Cell of interest centered in the field. Bone marrow smear:
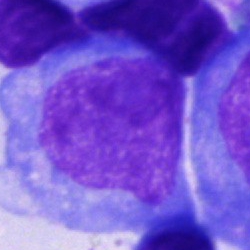The cell shown is a blast.